Bone marrow smear
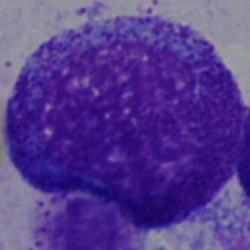 This is a promyelocyte.